Cropped around one cell · bone marrow smear
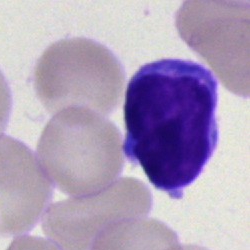

Classification: lymphocyte.